Bone marrow smear · cropped around one cell — 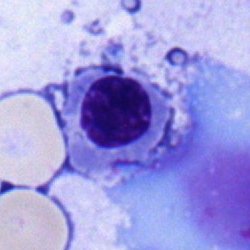 Q: What type of cell is this?
A: An erythroblast.